Bone marrow smear; 250 by 250 pixels
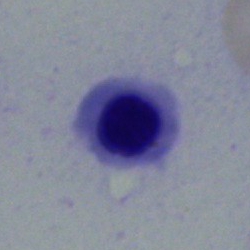{"cell_type": "erythroblast", "lineage": "erythroid"}